Automated cell imaging (CellaVision DM96); peripheral blood film; 360×360
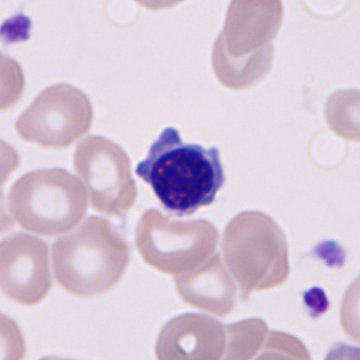

Q: What is shown here?
A: A nucleated red cell.